Peripheral blood smear:
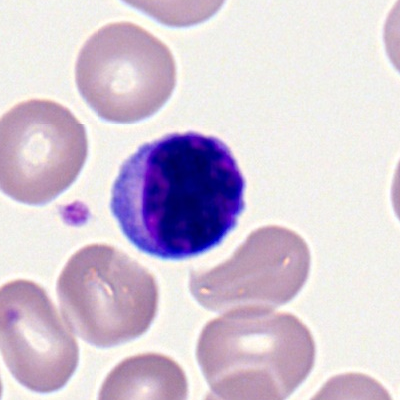

Morphology consistent with a typical lymphocyte.